250 by 250 pixels. Bone marrow smear. May-Grünwald-Giemsa/Pappenheim stain:
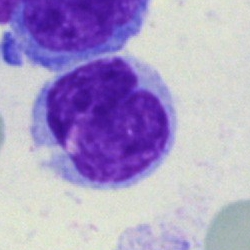 The cell shown is a lymphocyte.